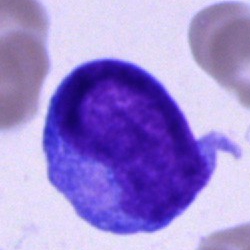
{"cell_type": "blast"}